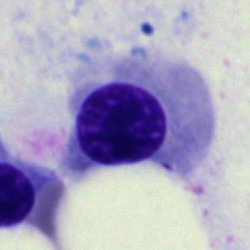

Q: Which cell type is shown here?
A: It is a nucleated red blood cell.